Brightfield, 40× oil-immersion objective; bone marrow smear; MGG-stained:
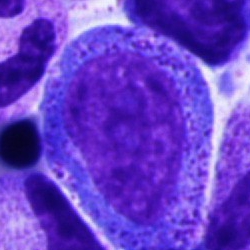

The cell type is promyelocyte.